Bone marrow smear · brightfield, 40× oil-immersion objective · cropped around one cell:
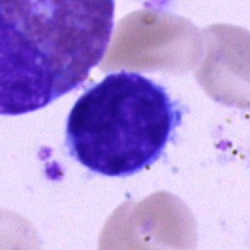

Q: What cell is this?
A: It is a lymphocyte.